Bone marrow smear. 250×250 px
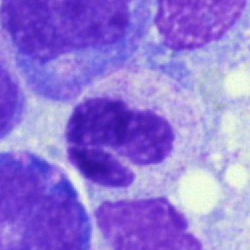Showing a segmented neutrophil.